Bone marrow smear:
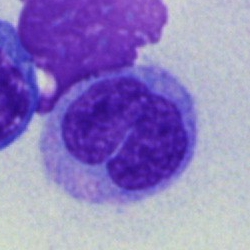
The cell shown is a monocyte.